Bone marrow smear; brightfield microscopy, 40× oil immersion: 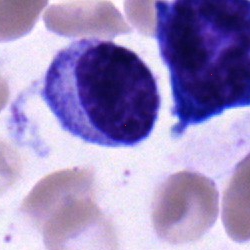Specimen: bone marrow smear.
Morphological class: myelocyte.
Lineage: myeloid.